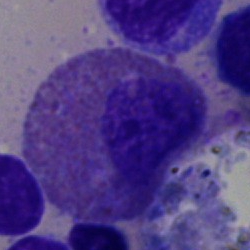

Specimen: bone marrow aspirate smear.
Cell type: eosinophilic granulocyte.
Lineage: myeloid.